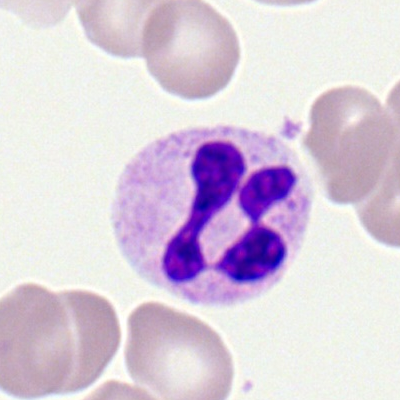
Q: Identify the cell.
A: Segmented neutrophil.